M8 digital microscope (Precipoint), 100× oil immersion. Peripheral blood smear. Cell of interest centered in the field:
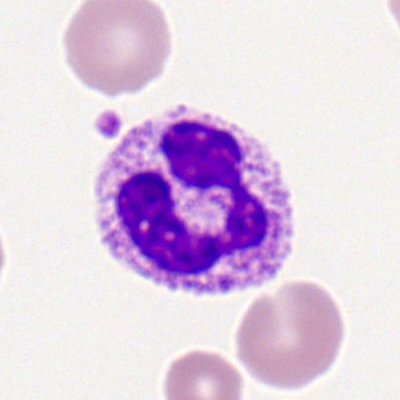 Cell at the center identified as a segmented neutrophil.